Bone marrow smear: 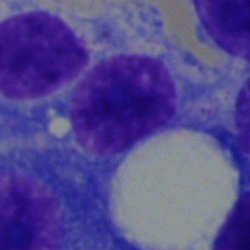Q: Identify the cell.
A: This is a plasma cell.